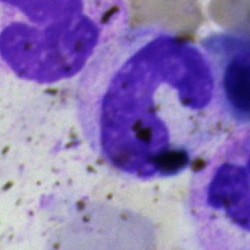

Bone marrow smear showing a neutrophil (band).